360 by 363 pixels. Peripheral blood smear. Imaged on a CellaVision DM96 analyser — 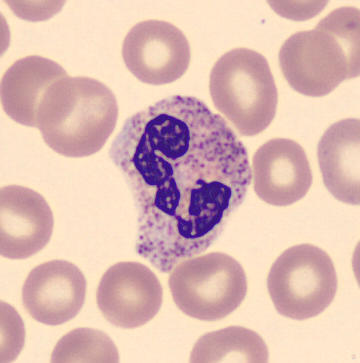

Cell = neutrophil (segmented).